Bone marrow aspirate smear · brightfield microscopy, 40× oil immersion.
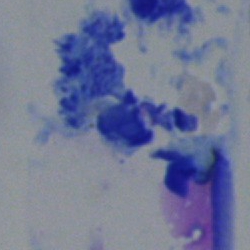

Q: What is shown here?
A: It is an artifact.